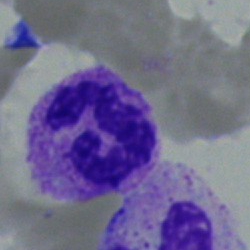

Morphological class = neutrophil (segmented).